Bone marrow aspirate smear:
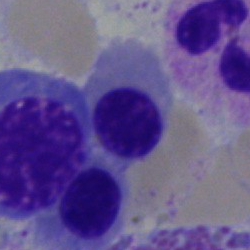Specimen: bone marrow smear.
Cell: erythroblast.